Bone marrow smear; brightfield, 40× oil-immersion objective — 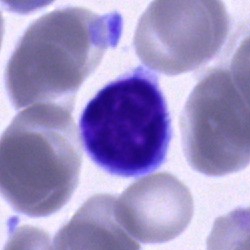Showing a lymphocyte.